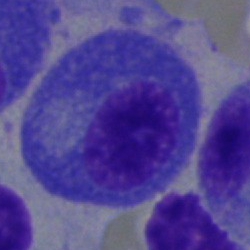
The cell shown is a plasmacyte.